Bone marrow aspirate smear
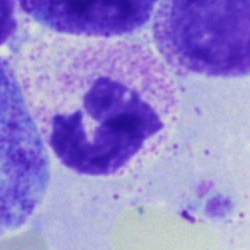
Q: Which cell type is shown here?
A: A band-form neutrophil.